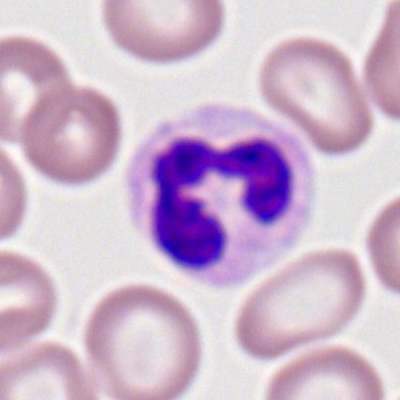The morphological class is neutrophil (segmented).